Bone marrow aspirate smear. Pappenheim-stained. Single-cell crop.
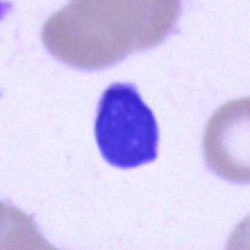Morphology — artefact.